Bone marrow aspirate smear
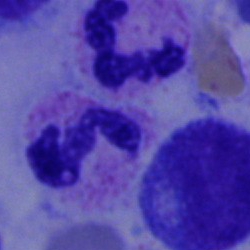Q: Identify the cell.
A: It is a neutrophil (segmented).